Cropped around one cell; bone marrow smear:
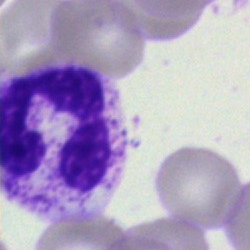

Specimen: bone marrow aspirate smear.
Cell: segmented neutrophil.
Lineage: myeloid.